Peripheral blood smear · 100× oil immersion, 14.14 px/µm · Romanowsky stain: 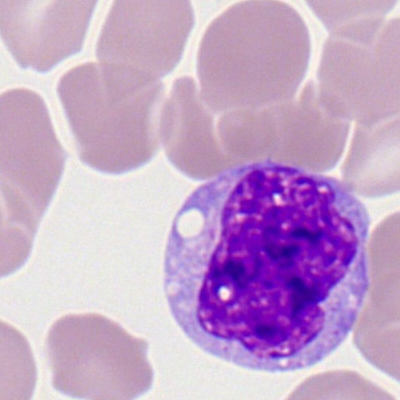
Cell at the center identified as a monocyte.